Bone marrow aspirate smear
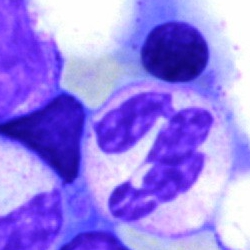
Specimen: bone marrow aspirate smear.
Cell type: polymorphonuclear neutrophil.
Lineage: myeloid.